Bone marrow aspirate smear:
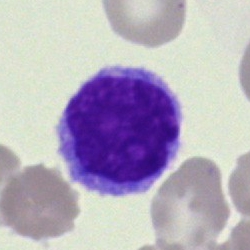

Cell type: lymphocyte.